Romanowsky-type stain · peripheral blood film — 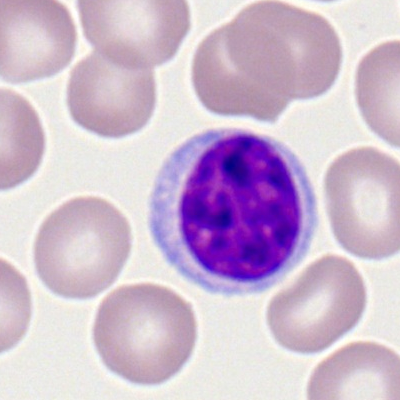 This is a lymphocyte.